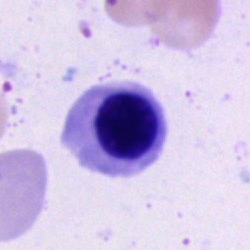

A nucleated red blood cell.